Bone marrow aspirate smear · cell of interest centered in the field · image size 250×250:
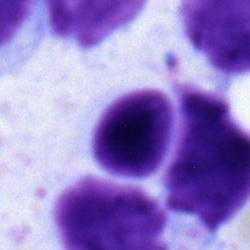Classification — lymphocyte.